Bone marrow smear — 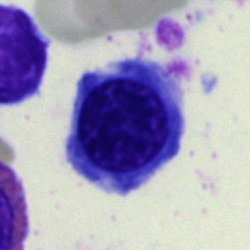Morphology → nucleated red cell.